Bone marrow aspirate smear.
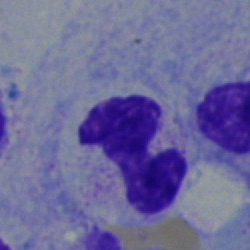

Impression — band neutrophil.